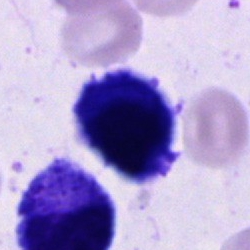

Impression → unidentifiable cell.